Single-cell crop; bone marrow aspirate smear — 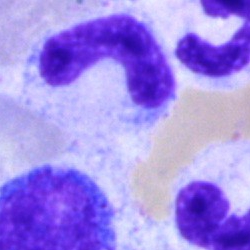
A band neutrophil.